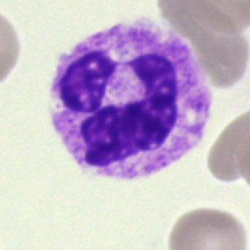Single-cell crop from a bone marrow smear: neutrophil (segmented).